Brightfield microscopy, 40× oil immersion · 250×250 px · bone marrow smear:
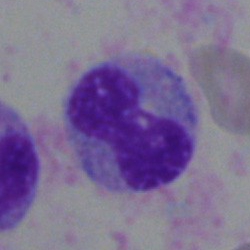
Morphology — polymorphonuclear neutrophil.